Romanowsky stain · peripheral blood smear — 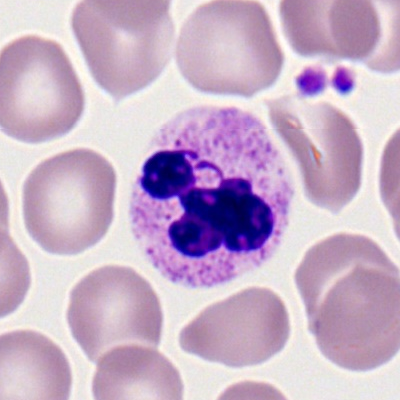A neutrophil (segmented).